Bone marrow aspirate smear:
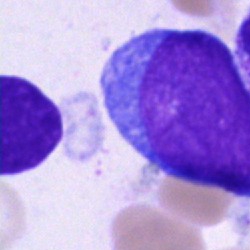
Morphological class = blast cell.